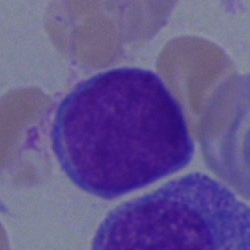

Specimen: bone marrow aspirate smear.
Cell: lymphocyte.
Lineage: lymphoid.